Image size 250×250 · brightfield microscopy, 40× oil immersion · bone marrow aspirate smear
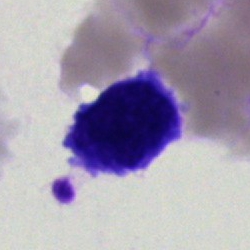An artefact.